400×400 px. Peripheral blood film — 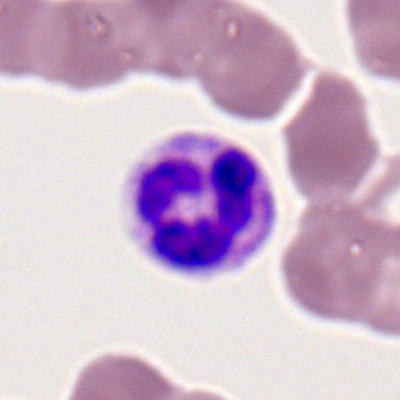Cell at the center identified as a neutrophil (segmented).